Bone marrow smear: 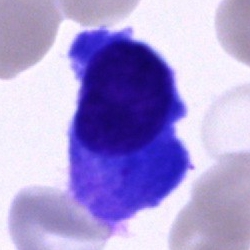
{"cell_type": "plasma cell"}